Image size 250×250 · bone marrow aspirate smear.
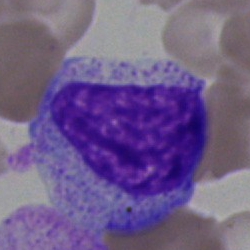Cell type = myelocyte.